Bone marrow smear · Pappenheim-stained:
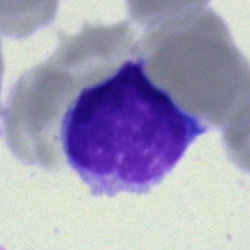
Classification = lymphocyte.